Peripheral blood smear.
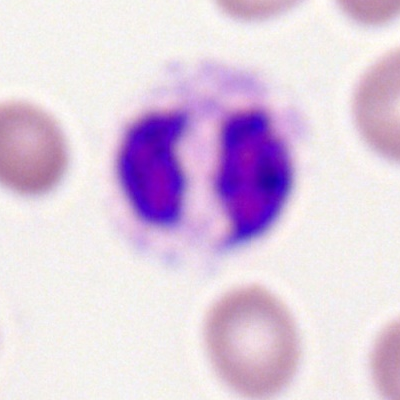 Cell at the center identified as a polymorphonuclear neutrophil.